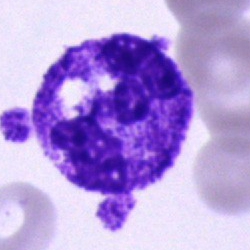Q: What is shown here?
A: Neutrophil (segmented).